Bone marrow aspirate smear
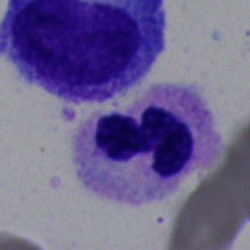
The cell shown is a segmented neutrophil.